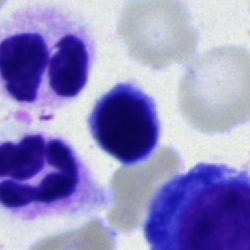
Cell at the center identified as a lymphocyte.